40× objective, oil immersion. Bone marrow aspirate smear: 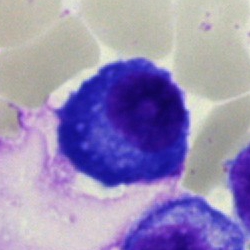
Morphology → plasma cell.